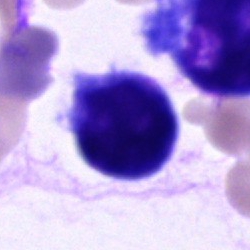

Morphology → blast.